Bone marrow smear.
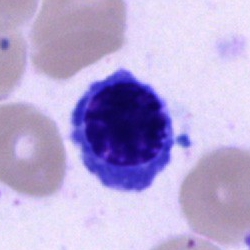
Morphology consistent with a nucleated red cell.